250×250. MGG-stained. Bone marrow aspirate smear: 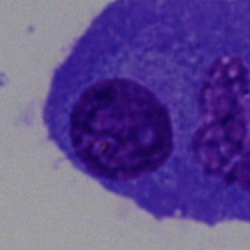
Cell: blast cell.